Bone marrow smear. Field centered on one cell — 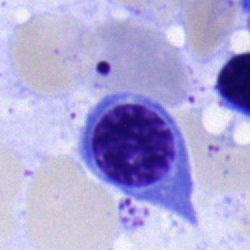
A normoblast.